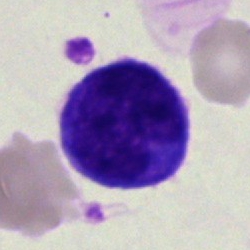 {"cell_type": "blast cell"}